Bone marrow aspirate smear · 250 by 250 pixels · field centered on one cell: 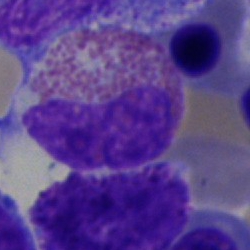Q: What is shown here?
A: Eosinophil.